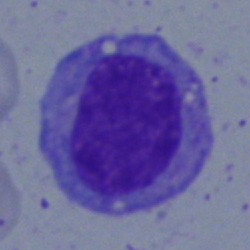

Cell type = monocyte.